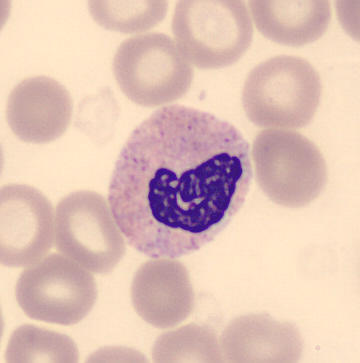 {"cell_type": "neutrophil (segmented)"}